Bone marrow aspirate smear.
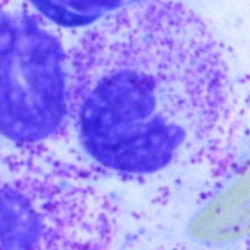

Cell at the center identified as a segmented neutrophil.